Bone marrow aspirate smear
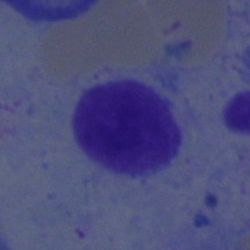

Cell = lymphocyte.